Pappenheim-stained; bone marrow aspirate smear; 40× objective, oil immersion: 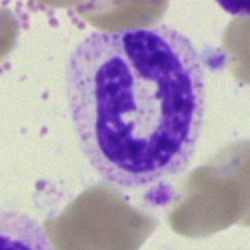
Specimen: bone marrow smear.
Morphological class: neutrophil (band).
Lineage: myeloid.